Bone marrow aspirate smear:
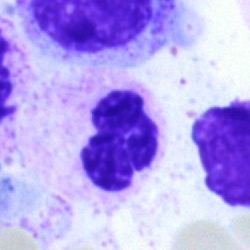 Neutrophil (segmented).